250×250; bone marrow smear: 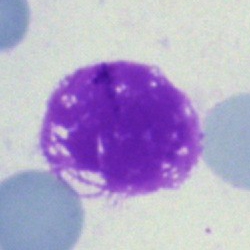 Morphology consistent with an artifact.